Pappenheim-stained; brightfield microscopy, 40× oil immersion; bone marrow aspirate smear — 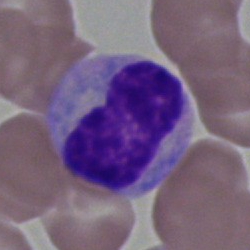
Morphology consistent with a metamyelocyte.